Bone marrow aspirate smear · May-Grünwald-Giemsa stain — 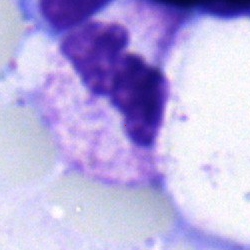Morphological class = segmented neutrophil.